Bone marrow smear: 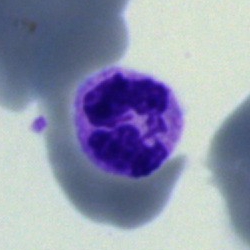
This is a neutrophil (segmented).